Bone marrow smear. Cropped around one cell. Image size 250×250: 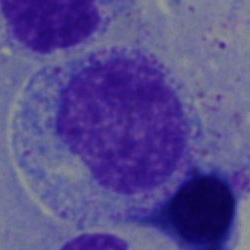

Cell — myelocyte.